Bone marrow aspirate smear · 40× oil immersion · May-Grünwald-Giemsa stain: 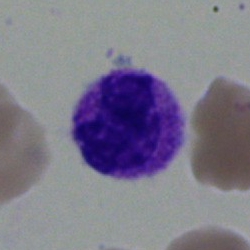 Q: Identify the cell.
A: A segmented neutrophil.